Bone marrow smear.
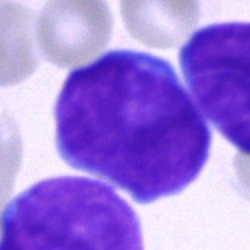
A blast.